Bone marrow aspirate smear; 250×250; Pappenheim-stained — 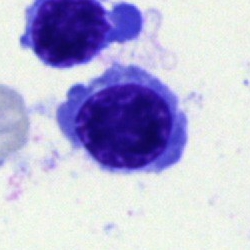{"cell_type": "normoblast"}